250×250 · 40× oil immersion · bone marrow smear.
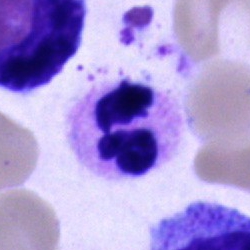Specimen: bone marrow aspirate smear.
Cell: neutrophil (segmented).
Lineage: myeloid.